Bone marrow smear.
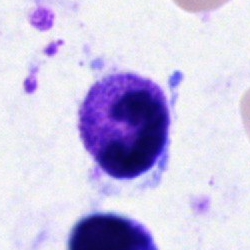Cell = polymorphonuclear neutrophil.